Bone marrow aspirate smear · 250×250 px.
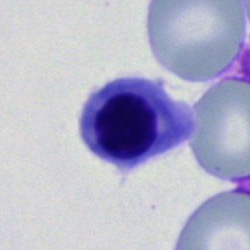 The morphological class is nucleated red blood cell.